Bone marrow smear — 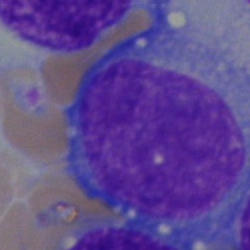
Morphology consistent with a blast.